Bone marrow smear — 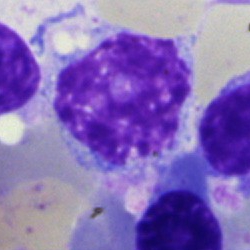The cell shown is a lymphocyte.